Field centered on one cell · bone marrow aspirate smear · 250×250:
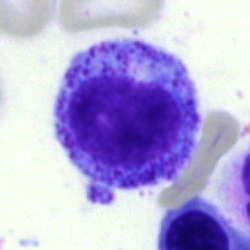

Cell — myelocyte.